Peripheral blood film. Cell of interest centered in the field: 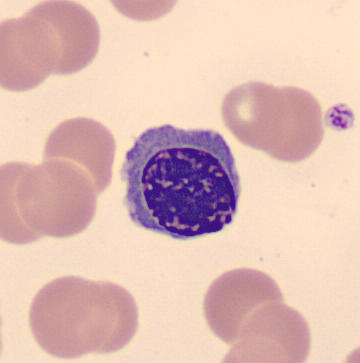 Cell type = erythroblast.